May-Grünwald-Giemsa/Pappenheim stain; bone marrow aspirate smear: 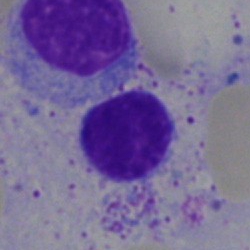Morphological class: lymphocyte.